Cropped around one cell; bone marrow smear; 250 by 250 pixels
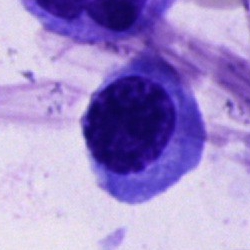 This is a nucleated red blood cell.